Bone marrow aspirate smear — 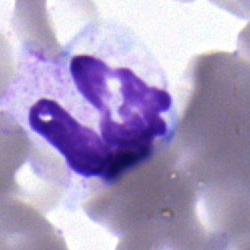

Impression — polymorphonuclear neutrophil.